Peripheral blood film — 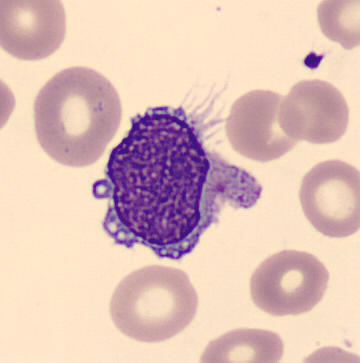
Identified as a monocyte.